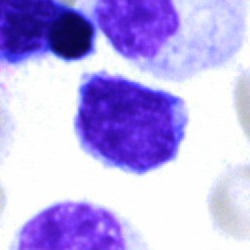 Morphology → lymphocyte.